Bone marrow smear.
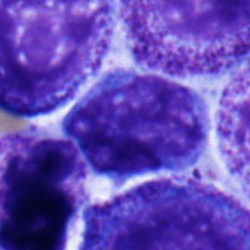

Morphological class = lymphocyte.